Bone marrow smear
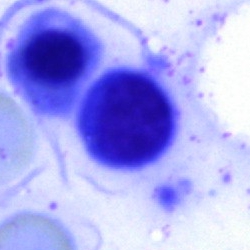

An unidentifiable cell.